Bone marrow aspirate smear.
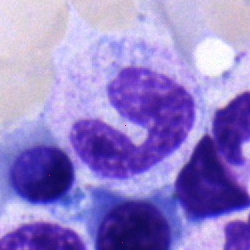
Specimen: bone marrow smear.
Classification: band neutrophil.